Bone marrow smear.
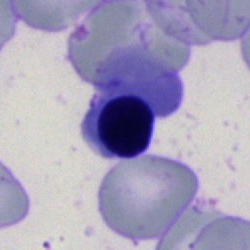
This is a nucleated red blood cell.